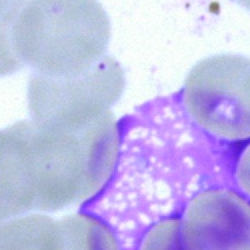
Q: What is shown here?
A: It is an artifact.